Cell of interest centered in the field. Bone marrow smear — 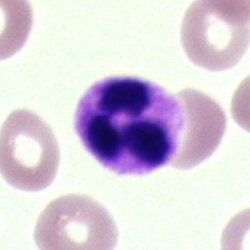 The cell shown is a neutrophil (segmented).